40× oil immersion. Bone marrow aspirate smear:
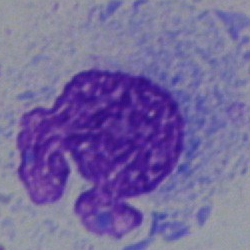Q: What is shown here?
A: Artifact.